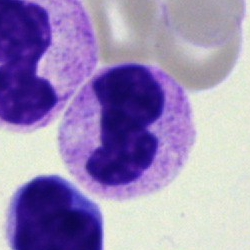

Q: Identify the cell.
A: It is a polymorphonuclear neutrophil.